Bone marrow aspirate smear: 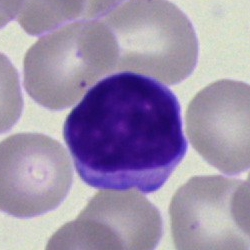Q: Identify the cell.
A: It is a lymphocyte.